Single-cell crop; bone marrow aspirate smear — 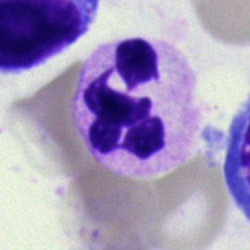 Q: What cell is this?
A: A segmented neutrophil.